Bone marrow smear; 250×250.
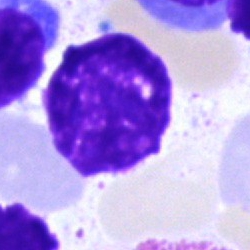

Cell at the center identified as an artefact.